Brightfield microscopy, 40× oil immersion. Bone marrow aspirate smear: 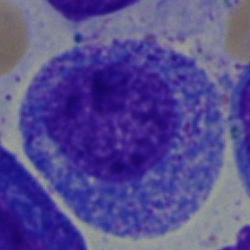 Q: Identify the cell.
A: It is a promyelocyte.